Bone marrow smear · image size 250×250:
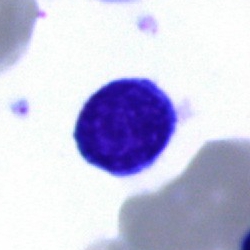 Impression — lymphocyte.